Bone marrow smear — 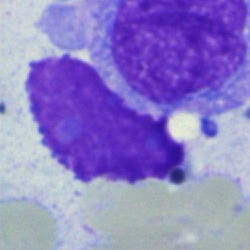{"cell_type": "artefact"}